40× oil immersion; bone marrow aspirate smear — 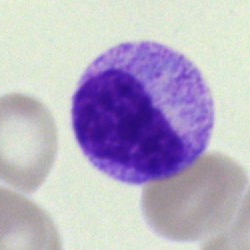

A myelocyte.